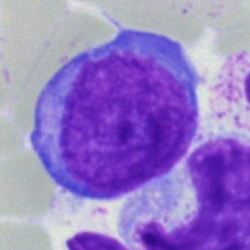
Blast.